Bone marrow aspirate smear:
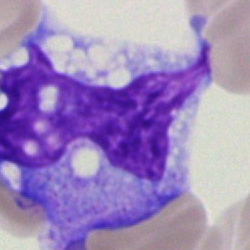

Morphology consistent with a monocyte.